Single-cell crop; bone marrow smear.
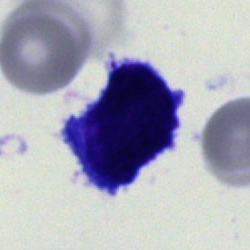Showing a blast.